Image size 250×250. 40× oil immersion. Bone marrow smear.
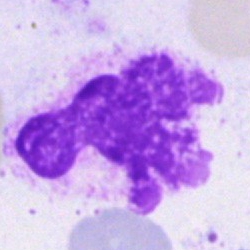Impression → artefact.